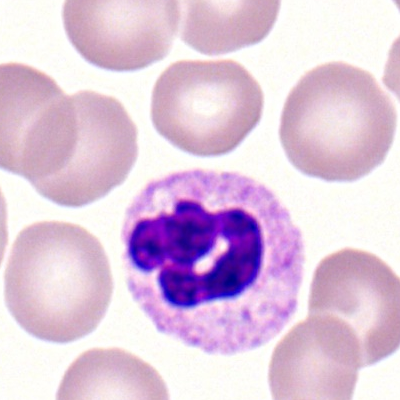

The cell shown is a polymorphonuclear neutrophil.